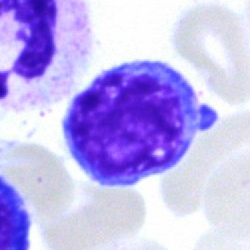 Classification — lymphocyte.